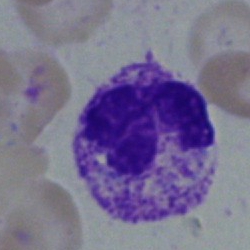 The cell is neutrophil (segmented).